Bone marrow aspirate smear: 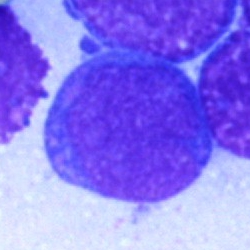Impression — blast cell.